Cropped around one cell · bone marrow smear
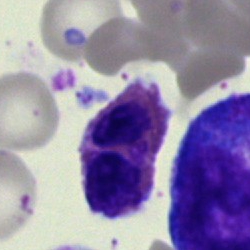
An eosinophil.